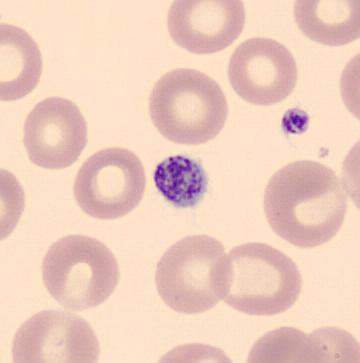
Morphology consistent with a thrombocyte.
Preparation: Peripheral blood smear. 360×363 px.